Bone marrow smear; May-Grünwald-Giemsa stain:
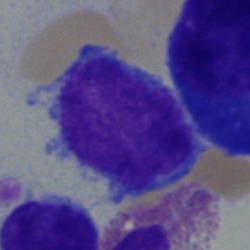 Specimen: bone marrow aspirate smear.
Cell type: blast.